Bone marrow aspirate smear: 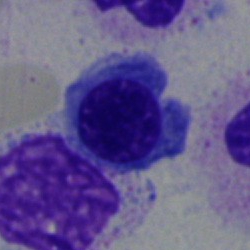

Cell = nucleated red blood cell.